May-Grünwald-Giemsa stain. Bone marrow smear. Cropped around one cell — 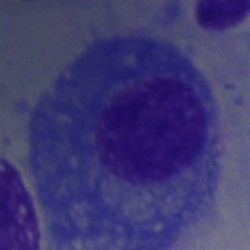 Cell — plasma cell.